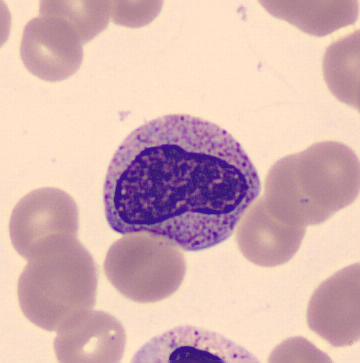Preparation: Peripheral blood smear.
Morphology consistent with a metamyelocyte.